Bone marrow aspirate smear · 250×250.
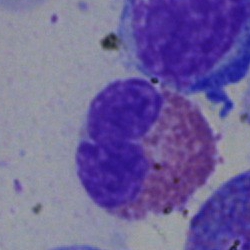Specimen: bone marrow smear.
Morphological class: eosinophil.